Bone marrow smear: 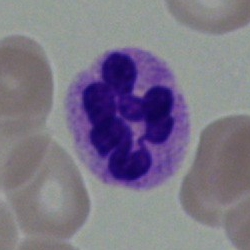 A segmented neutrophil.